MGG-stained. Bone marrow smear:
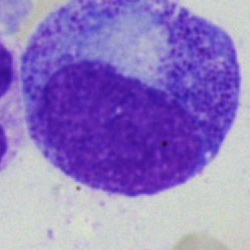

The cell shown is a promyelocyte.